Peripheral blood smear; single-cell crop: 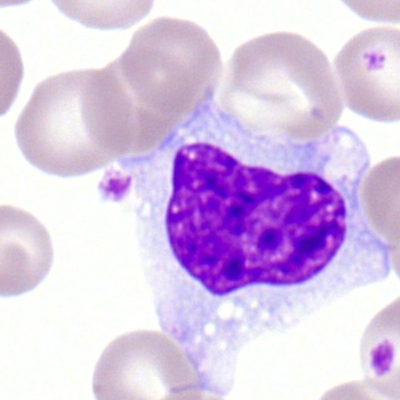 Q: What is the morphological classification of this cell?
A: A monocyte.